Bone marrow aspirate smear:
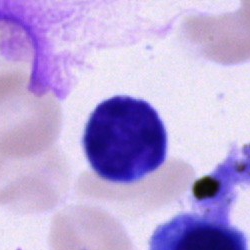Q: Which cell type is shown here?
A: A lymphocyte.